Bone marrow smear: 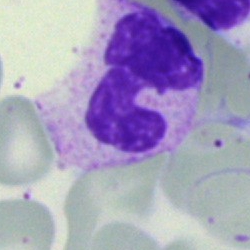

Showing a polymorphonuclear neutrophil.